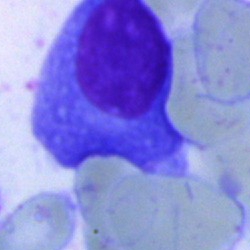
Specimen: bone marrow smear.
Classification: plasmacyte.
Lineage: lymphoid.